Bone marrow smear — 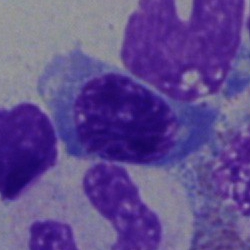

Morphological class — normoblast.